Bone marrow smear: 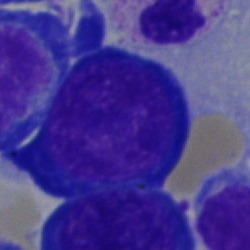

Q: Which cell type is shown here?
A: This is a proerythroblast.